Romanowsky stain. Peripheral blood film. Image size 400×400:
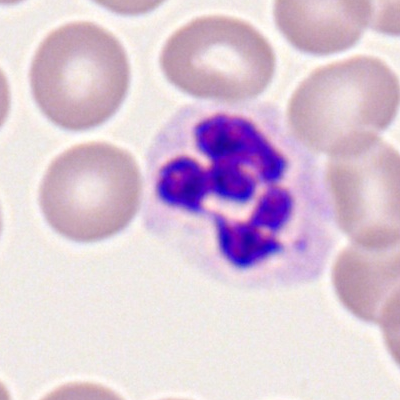 Impression → neutrophil (segmented).